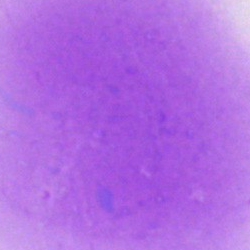This is an artefact.